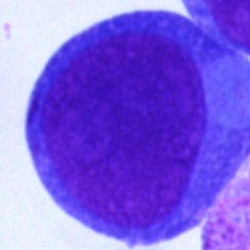
A blast.